Bone marrow smear — 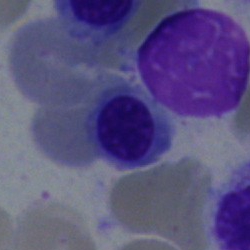
The morphological class is nucleated red cell.